Brightfield microscopy, 40× oil immersion · bone marrow smear:
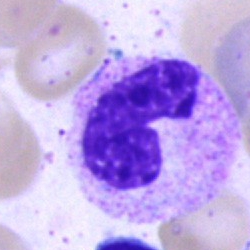Q: What cell is this?
A: This is a stab cell.